Bone marrow aspirate smear · 40× objective, oil immersion:
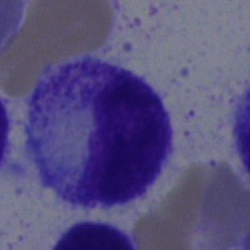
The cell is metamyelocyte.